Brightfield microscopy, 40× oil immersion · bone marrow aspirate smear:
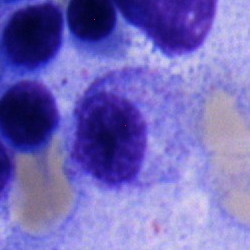

Showing a myelocyte.